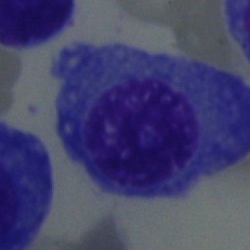 Specimen: bone marrow smear.
Classification: plasma cell.
Lineage: lymphoid.